Bone marrow aspirate smear
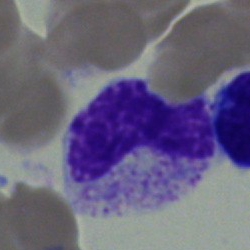

Specimen: bone marrow smear.
Classification: metamyelocyte.
Lineage: myeloid.